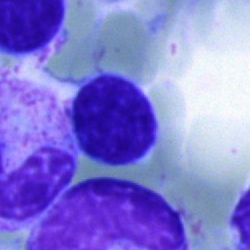

Morphology — lymphocyte.